Bone marrow smear · single-cell crop:
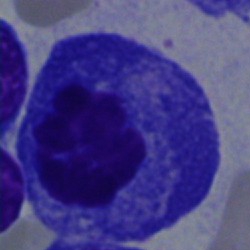

Showing a plasmacyte.